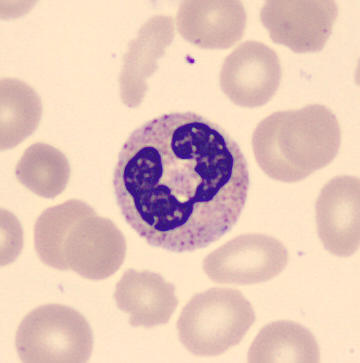 Polymorphonuclear neutrophil.
Image: Peripheral blood smear.